Cell of interest centered in the field · peripheral blood film:
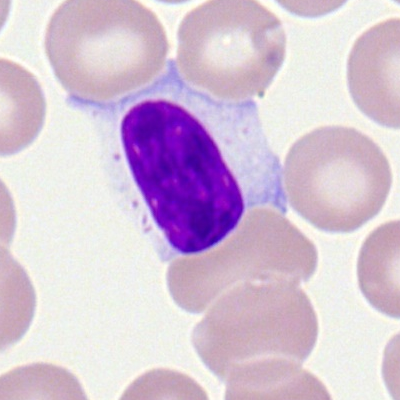
Impression — typical lymphocyte.